40× objective, oil immersion. Bone marrow aspirate smear:
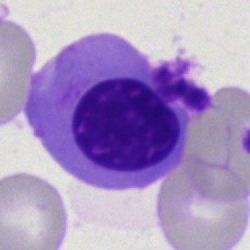

This is an erythroblast.